Bone marrow aspirate smear.
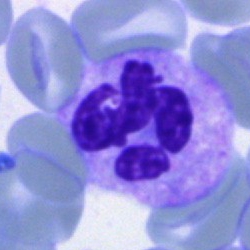

Specimen: bone marrow aspirate smear.
Morphological class: polymorphonuclear neutrophil.
Lineage: myeloid.